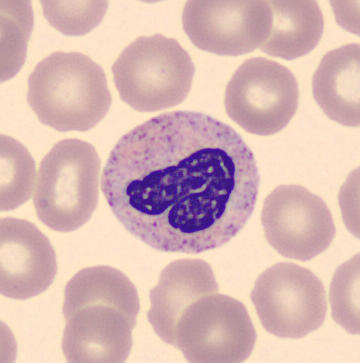
Image: Peripheral blood film.

Q: What is the morphological classification of this cell?
A: It is a neutrophil (band).